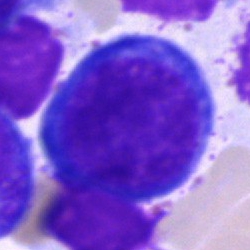 The morphological class is proerythroblast.